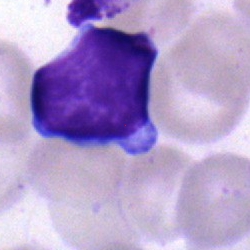
Impression — lymphocyte.